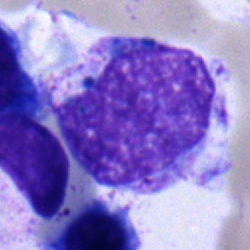
Cell = myelocyte.